Bone marrow smear:
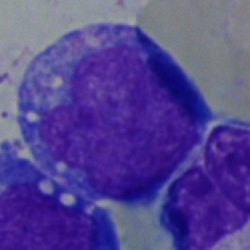
Classification: blast.